Bone marrow aspirate smear; image size 250×250.
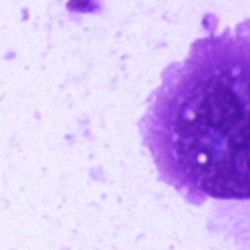
Morphology — artifact.